Bone marrow aspirate smear — 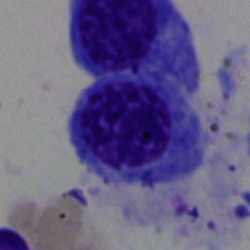

Specimen: bone marrow smear.
Morphological class: erythroblast.